Bone marrow smear · cell of interest centered in the field
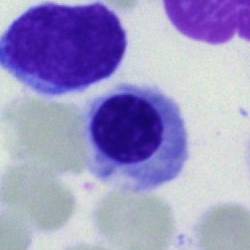
Morphology — erythroblast.